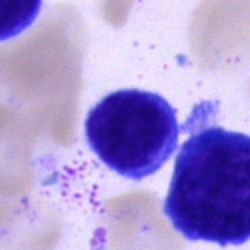
Specimen: bone marrow aspirate smear.
Cell type: lymphocyte.
Lineage: lymphoid.